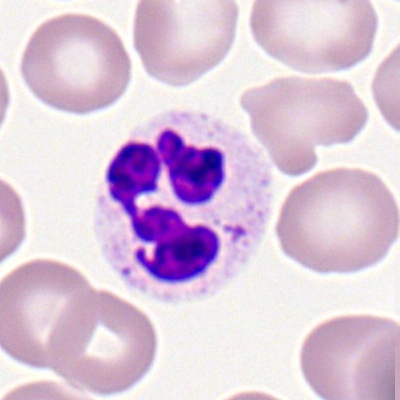The morphological class is segmented neutrophil.